Peripheral blood smear:
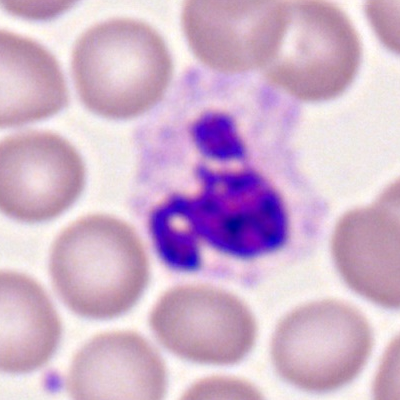

Impression → polymorphonuclear neutrophil.